Cell of interest centered in the field; bone marrow smear: 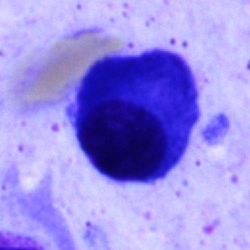Morphology consistent with a plasma cell.